Peripheral blood film:
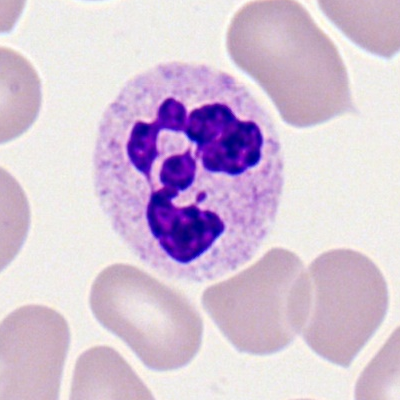
Cell at the center identified as a segmented neutrophil.